Bone marrow smear · 250 by 250 pixels:
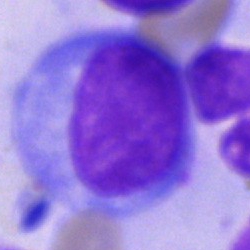
{"cell_type": "blast"}